Bone marrow aspirate smear — 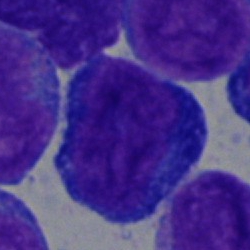
{"cell_type": "pronormoblast", "lineage": "erythroid"}